Cropped around one cell; bone marrow aspirate smear
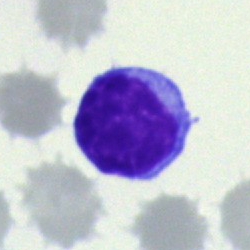

Showing a lymphocyte.